Bone marrow smear · Pappenheim-stained:
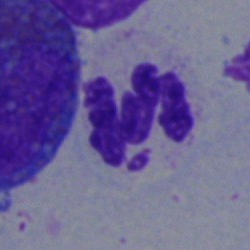
The cell shown is a polymorphonuclear neutrophil.